MGG-stained · bone marrow aspirate smear.
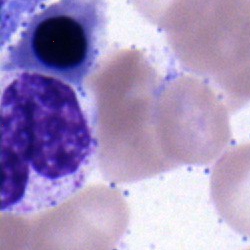 Band-form neutrophil.